Bone marrow aspirate smear.
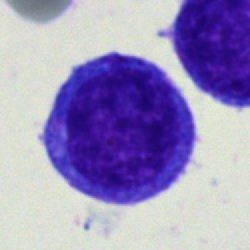

Q: Which cell type is shown here?
A: Blast.